Bone marrow smear; May-Grünwald-Giemsa stain.
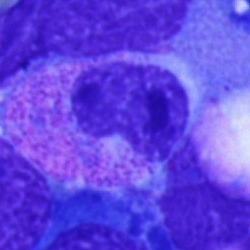The cell is metamyelocyte.